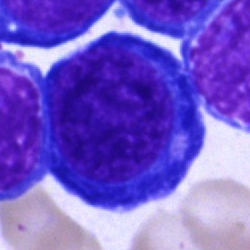A proerythroblast.